Peripheral blood smear:
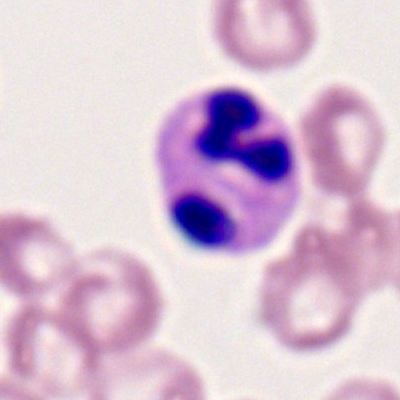Q: Identify the cell.
A: Polymorphonuclear neutrophil.